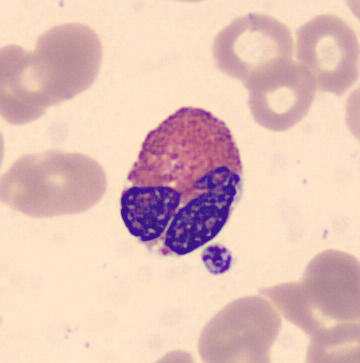
Image: Peripheral blood film · 360×363. This is an eosinophil.